Bone marrow aspirate smear
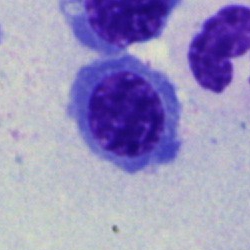
Q: What type of cell is this?
A: An erythroblast.